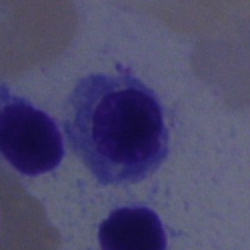

Morphology — nucleated red cell.